MGG-stained; bone marrow aspirate smear.
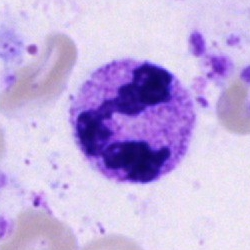

Q: Identify the cell.
A: A segmented neutrophil.